Bone marrow smear — 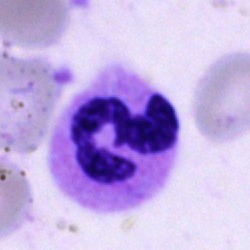Showing a neutrophil (segmented).